Bone marrow smear:
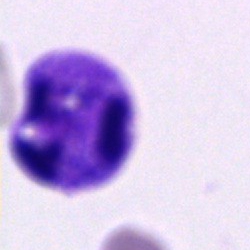Morphology consistent with an unidentifiable cell.